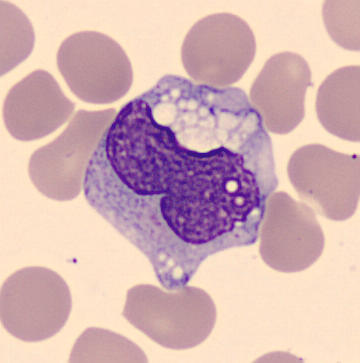
Cell type: monocyte.